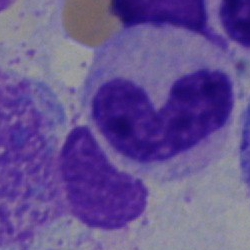 The cell shown is a neutrophil (band).